Bone marrow aspirate smear. 40× oil immersion. Image size 250×250.
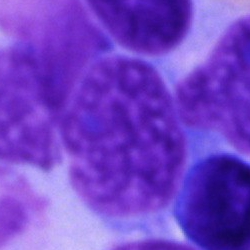 Q: What is shown here?
A: Artifact.